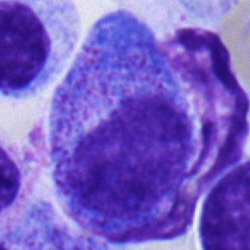
The cell shown is a progranulocyte.